Image size 250×250; bone marrow smear
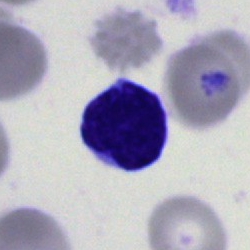
{"cell_type": "blast"}